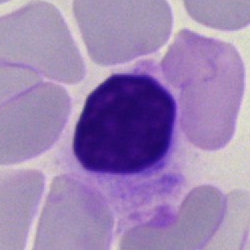 Q: What is the morphological classification of this cell?
A: Lymphocyte.